Bone marrow smear; cell of interest centered in the field.
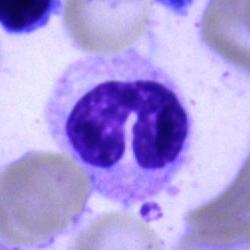

Cell type = neutrophil (segmented).